Bone marrow aspirate smear: 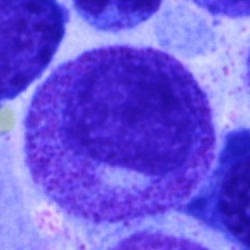
The cell shown is a myelocyte.